Peripheral blood film · cropped around one cell · Romanowsky-type stain.
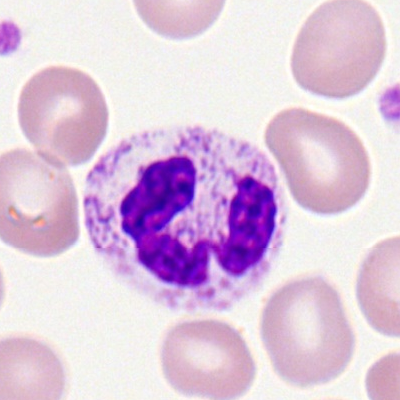
Morphology → segmented neutrophil.